Peripheral blood smear:
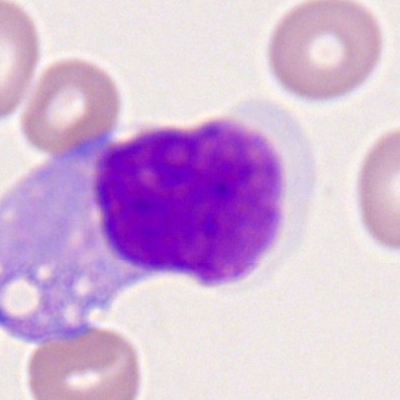

The classification is monocyte.